Field centered on one cell. Bone marrow aspirate smear. 250×250 px.
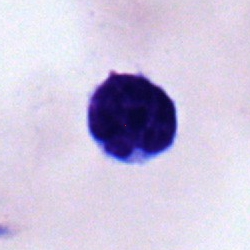

Q: What is shown here?
A: This is a lymphocyte.